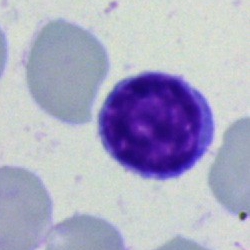

Q: What cell is this?
A: This is a lymphocyte.